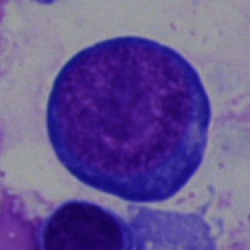
Morphological class — pronormoblast.